Bone marrow aspirate smear; 40× oil immersion
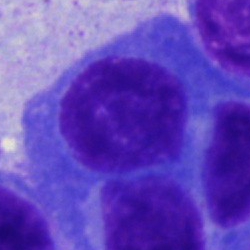Morphological class — plasma cell.